Peripheral blood smear
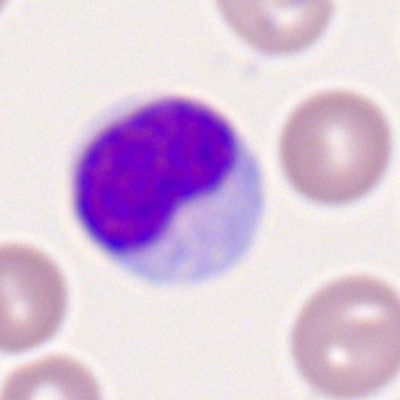 Cell = lymphocyte.